Brightfield microscopy, 40× oil immersion; Pappenheim-stained; bone marrow aspirate smear
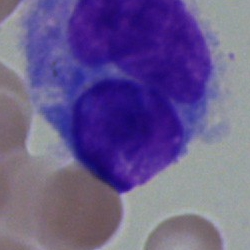The cell shown is a monocyte.